Bone marrow aspirate smear · May-Grünwald-Giemsa/Pappenheim stain · cell of interest centered in the field
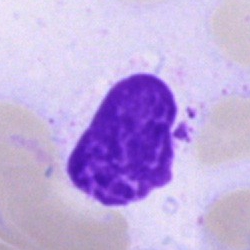Q: What is shown here?
A: Artefact.